Bone marrow smear — 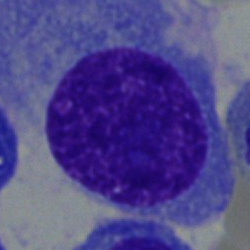
Impression — plasma cell.